250×250 px · bone marrow aspirate smear: 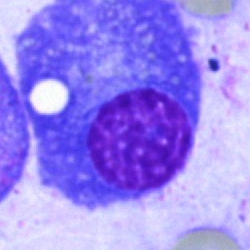Cell type = plasmacyte.